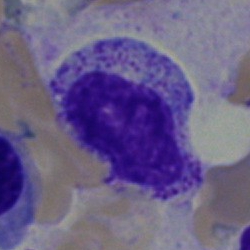
Morphology — myelocyte.